Bone marrow smear: 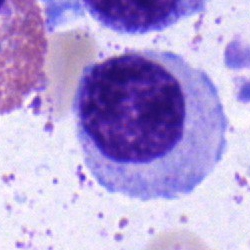

Myelocyte.